Bone marrow aspirate smear; May-Grünwald-Giemsa stain; brightfield, 40× oil-immersion objective
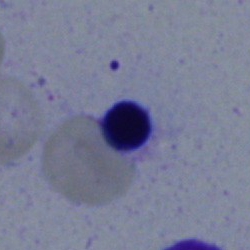
Q: What type of cell is this?
A: This is a normoblast.